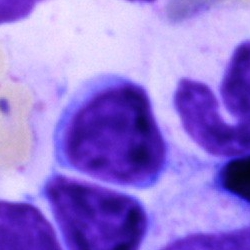
Q: What cell is this?
A: Lymphocyte.